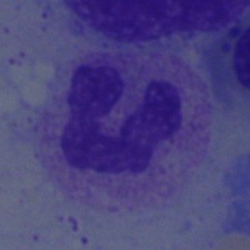

Cell at the center identified as a neutrophil (segmented).